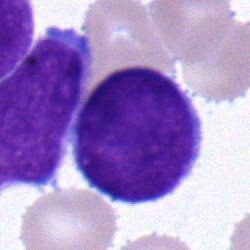Morphological class = blast.